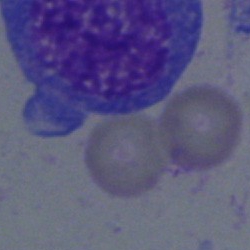A blast cell.